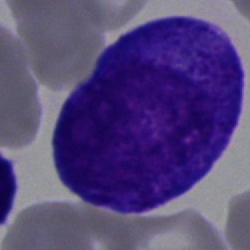 A progranulocyte on a bone marrow smear.